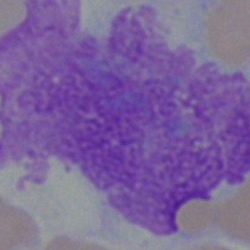Bone marrow smear showing a blast cell.